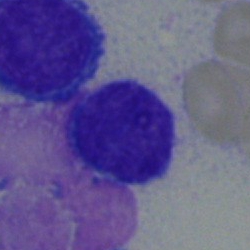 Single-cell crop from a bone marrow smear: lymphocyte.